Romanowsky-type stain. Peripheral blood smear — 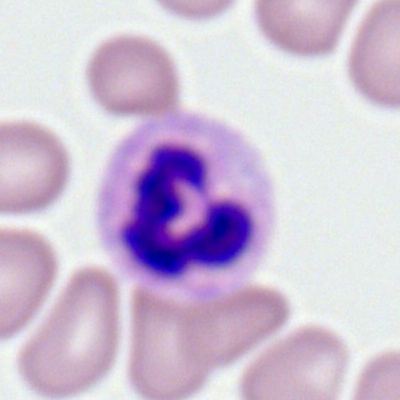Q: Identify the cell.
A: Segmented neutrophil.